May-Grünwald-Giemsa/Pappenheim stain · cell of interest centered in the field · bone marrow aspirate smear:
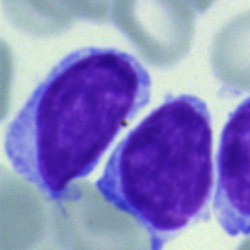 The classification is lymphocyte.